Bone marrow smear:
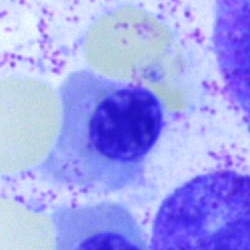

Erythroblast.